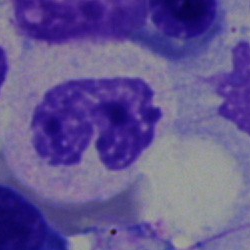
Specimen: bone marrow aspirate smear.
Morphological class: band-form neutrophil.
Lineage: myeloid.